Peripheral blood film: 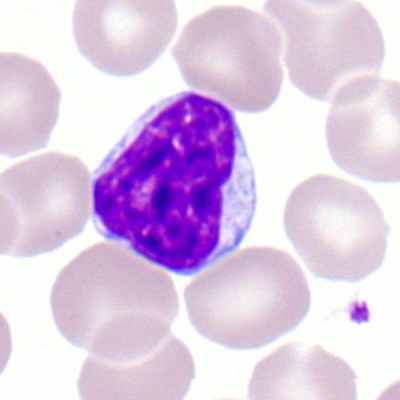
Impression → lymphocyte.